Bone marrow aspirate smear:
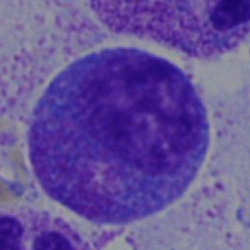

Showing a promyelocyte.